Peripheral blood film · 400×400 px.
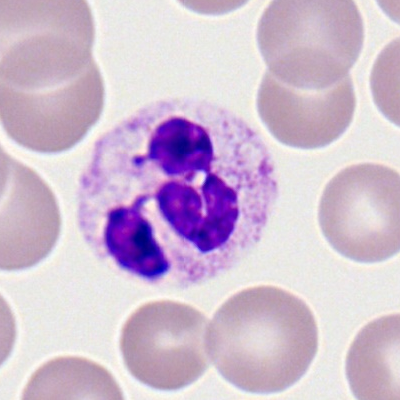{"cell_type": "neutrophil (segmented)"}